Image size 250×250. Bone marrow smear. Field centered on one cell — 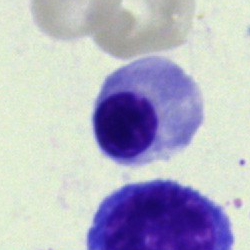A nucleated red cell.